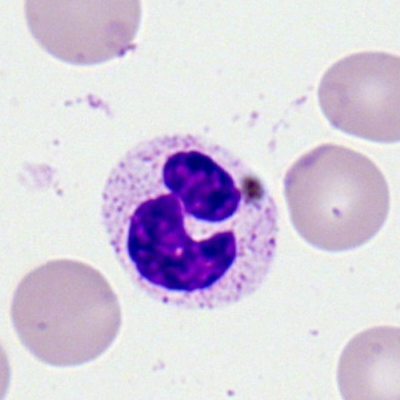

Specimen: peripheral blood smear.
Cell type: segmented neutrophil.
Lineage: myeloid.